Bone marrow aspirate smear:
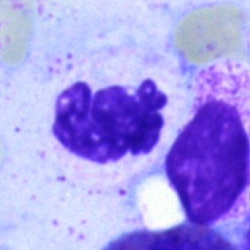
Q: What is the morphological classification of this cell?
A: It is a polymorphonuclear neutrophil.